360×363 px; MGG-stained; peripheral blood smear:
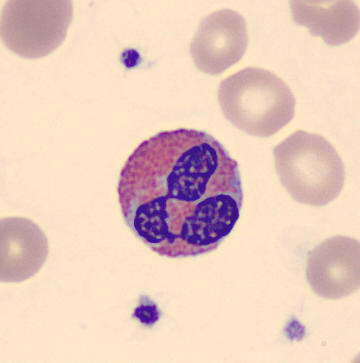

This is an eosinophil.